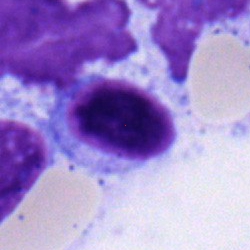
The cell shown is a lymphocyte.